Bone marrow aspirate smear — 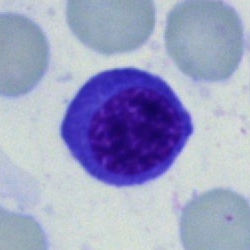Q: Identify the cell.
A: An erythroblast.